Bone marrow aspirate smear:
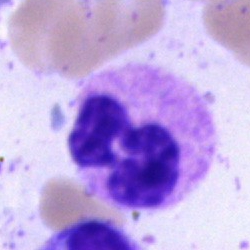

Showing a neutrophil (segmented).